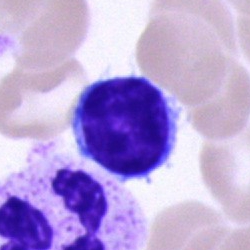 Impression → lymphocyte.